Bone marrow smear: 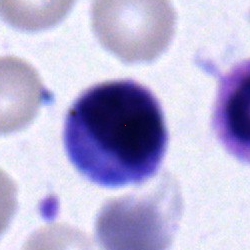
Cell type = lymphocyte.